Bone marrow smear — 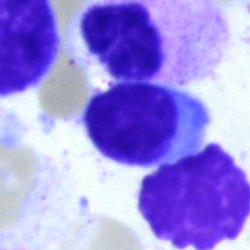
Cell: lymphocyte.